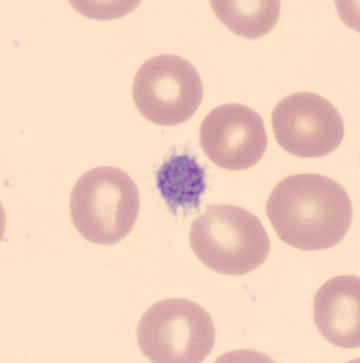
A thrombocyte on a peripheral blood smear.